Bone marrow aspirate smear
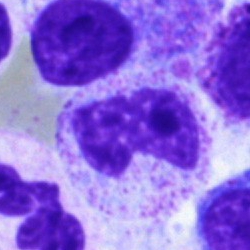 Metamyelocyte.